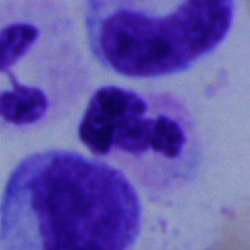Impression — polymorphonuclear neutrophil.